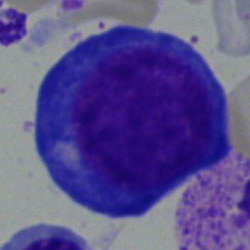
Morphology → pronormoblast.